Bone marrow aspirate smear:
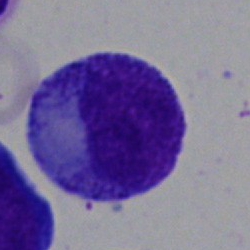The cell shown is a progranulocyte.